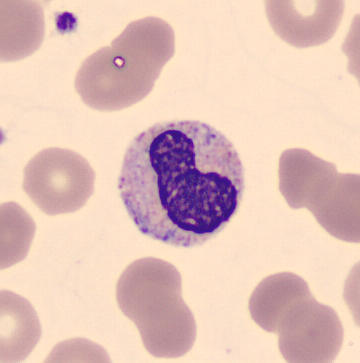
Preparation: Peripheral blood film.
Morphological class: band neutrophil.